Peripheral blood film · Romanowsky stain: 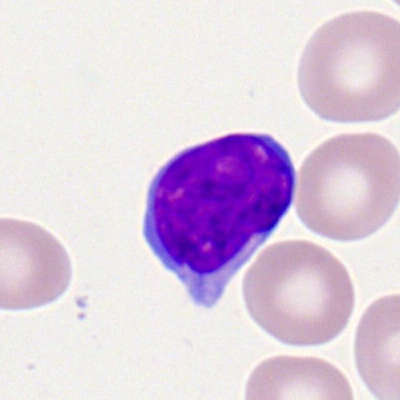Q: Identify the cell.
A: A lymphocyte.